May-Grünwald-Giemsa stain. Bone marrow smear.
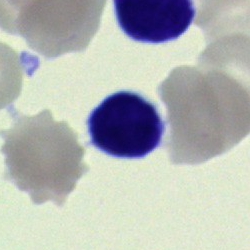 A lymphocyte.